Bone marrow aspirate smear. 250 by 250 pixels — 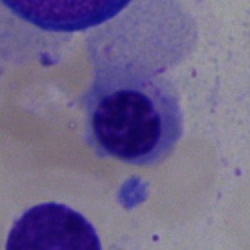
Normoblast.